Bone marrow aspirate smear
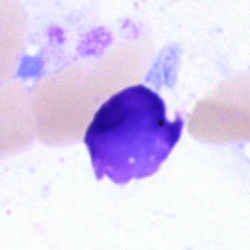
Cell type — artifact.